Bone marrow aspirate smear; MGG-stained: 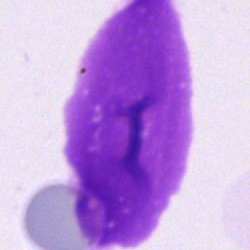 Morphological class — artefact.